MGG-stained. Bone marrow smear. Image size 250×250.
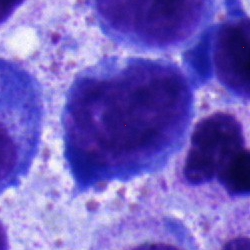Specimen: bone marrow aspirate smear.
Classification: pronormoblast.
Lineage: erythroid.